Bone marrow smear — 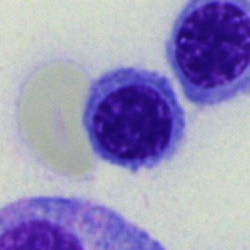The classification is nucleated red blood cell.